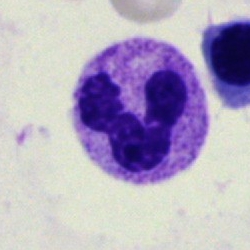
{"cell_type": "neutrophil (segmented)", "lineage": "myeloid"}